Bone marrow smear; May-Grünwald-Giemsa/Pappenheim stain; 250×250 — 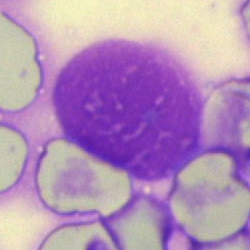Cell at the center identified as an artefact.